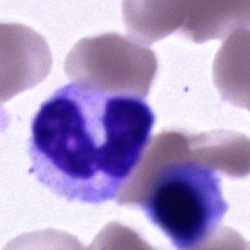
Morphological class: neutrophil (segmented).